MGG-stained. 40× oil immersion. Bone marrow smear — 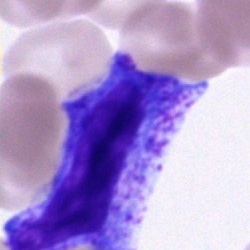

Q: What cell is this?
A: This is a progranulocyte.